Bone marrow smear.
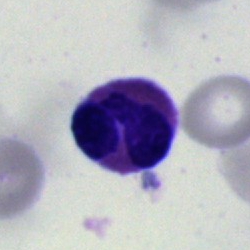

Showing a polymorphonuclear neutrophil.